Cropped around one cell. Bone marrow smear. Brightfield microscopy, 40× oil immersion: 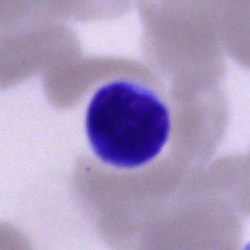Morphology → lymphocyte.